Bone marrow aspirate smear. Brightfield microscopy, 40× oil immersion
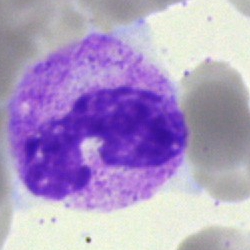Q: Which cell type is shown here?
A: It is a polymorphonuclear neutrophil.